Bone marrow aspirate smear; single-cell crop
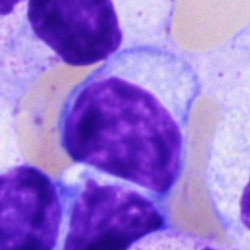

Cell: lymphocyte.